Bone marrow aspirate smear
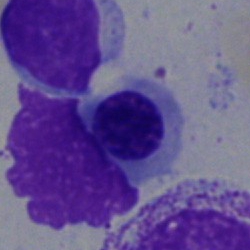 Morphology consistent with a nucleated red cell.